May-Grünwald-Giemsa/Pappenheim stain; brightfield, 40× oil-immersion objective; bone marrow aspirate smear.
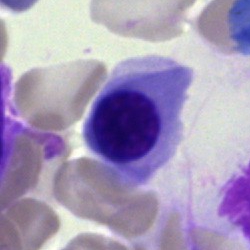 Cell at the center identified as a normoblast.